Bone marrow smear:
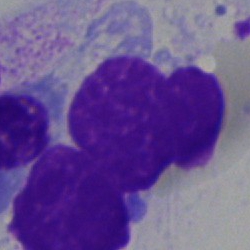 Morphology — artifact.